Bone marrow aspirate smear; 40× objective, oil immersion; field centered on one cell: 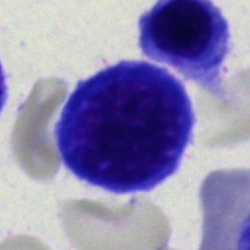

Morphological class: unidentifiable cell.